Bone marrow smear.
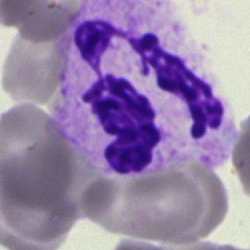
Cell at the center identified as a segmented neutrophil.